Bone marrow aspirate smear
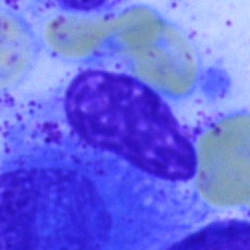
Classification — artifact.